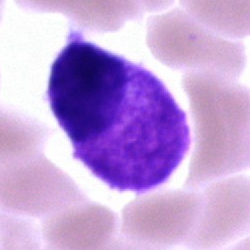 Bone marrow smear showing an unidentifiable cell.